MGG-stained · bone marrow aspirate smear — 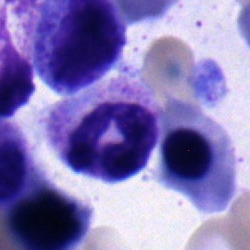 Segmented neutrophil.